May-Grünwald-Giemsa stain. Bone marrow aspirate smear:
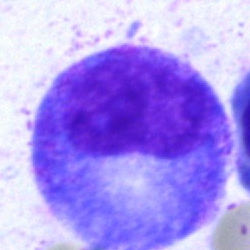
Classification = progranulocyte.